40× objective, oil immersion · bone marrow aspirate smear — 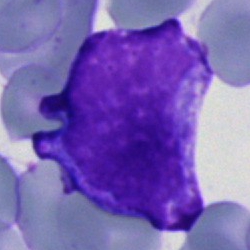
Blast.